Bone marrow aspirate smear — 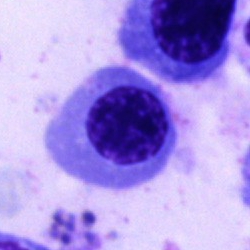 {"cell_type": "nucleated red cell", "lineage": "erythroid"}